Bone marrow smear · May-Grünwald-Giemsa stain: 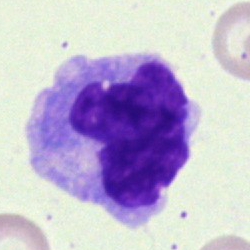
Cell at the center identified as a monocyte.